Peripheral blood film; Romanowsky-stained
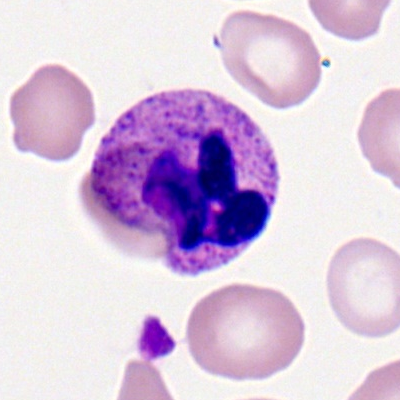
Specimen: peripheral blood smear.
Cell: basophilic granulocyte.
Lineage: myeloid.